Bone marrow smear · MGG-stained:
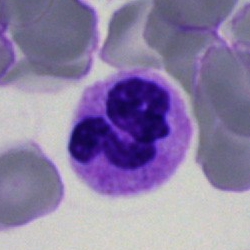

Q: What type of cell is this?
A: This is a segmented neutrophil.